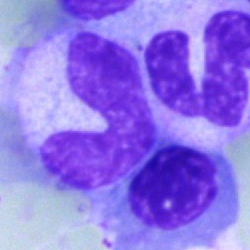Morphological class — neutrophil (band).